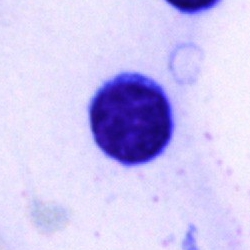

Morphology → lymphocyte.